Brightfield microscopy, 40× oil immersion; bone marrow aspirate smear; image size 250×250
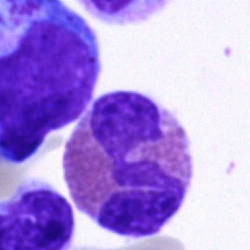 Cell type: eosinophil.